Bone marrow smear.
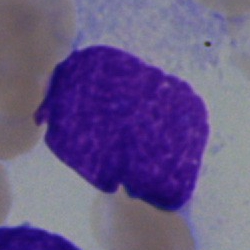

Impression — artifact.